Peripheral blood film:
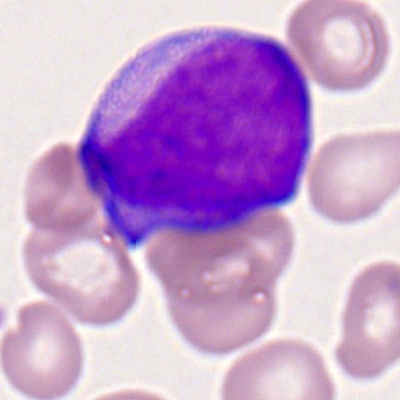

Impression → myeloblast.